Bone marrow aspirate smear: 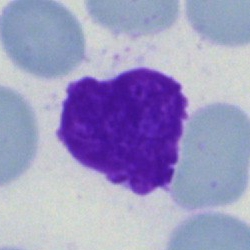
Q: What is shown here?
A: An artifact.